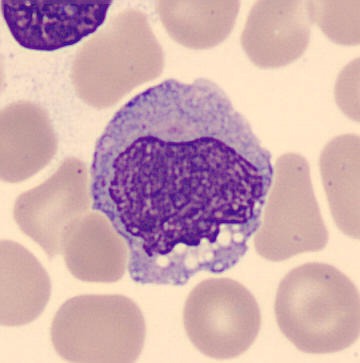
Specimen: peripheral blood smear.
Classification: monocyte.
Lineage: myeloid.